Peripheral blood smear · 100× oil immersion · image size 400×400: 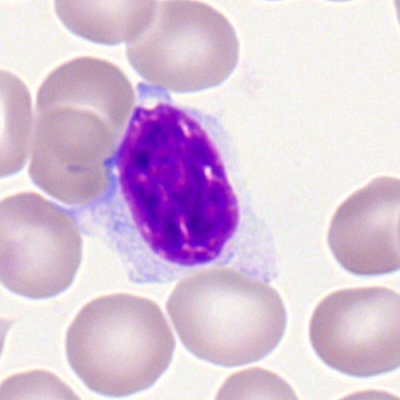The cell shown is a lymphocyte.